Bone marrow smear — 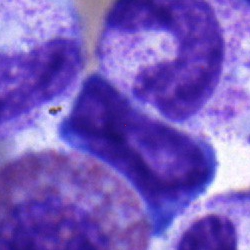 The cell shown is a lymphocyte.